Bone marrow aspirate smear.
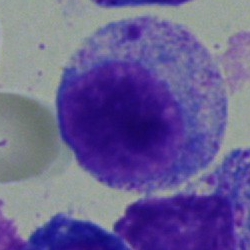
Cell type — myelocyte.